Bone marrow smear; 40× oil immersion:
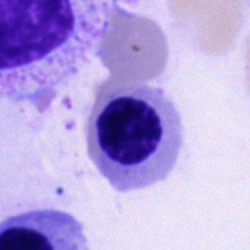 A normoblast.